Bone marrow smear:
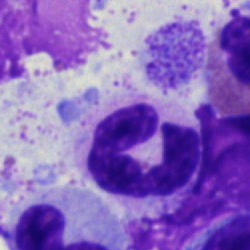
{"cell_type": "neutrophil (segmented)"}